Bone marrow aspirate smear
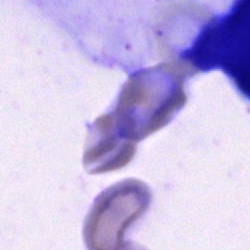 Morphological class — artefact.